Bone marrow smear. May-Grünwald-Giemsa stain
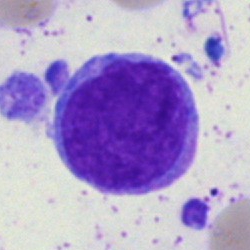
The classification is blast.